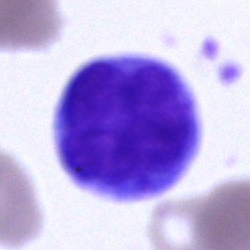

Cell at the center identified as a blast.